Bone marrow smear:
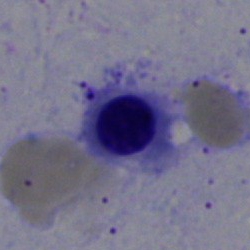
Erythroblast.